Peripheral blood film; Romanowsky-stained:
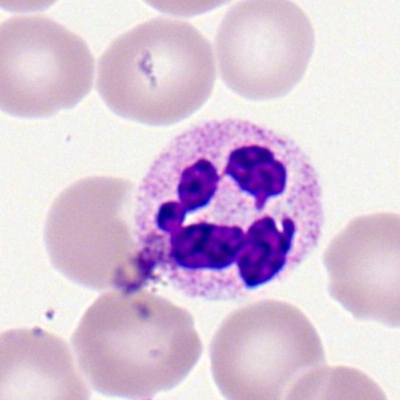A polymorphonuclear neutrophil.